Bone marrow aspirate smear: 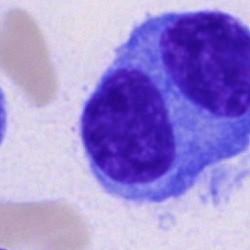{"cell_type": "plasma cell", "lineage": "lymphoid"}